Bone marrow smear. May-Grünwald-Giemsa stain
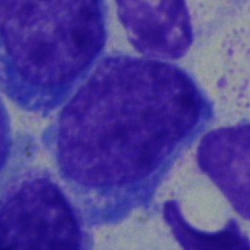

Morphology consistent with a blast cell.